Bone marrow smear:
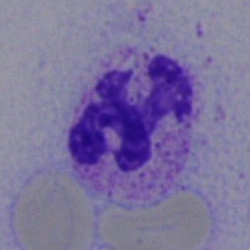
{"cell_type": "segmented neutrophil"}